Pappenheim-stained · bone marrow aspirate smear: 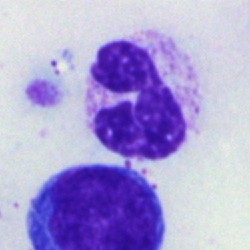Morphology consistent with a neutrophil (segmented).